Bone marrow aspirate smear: 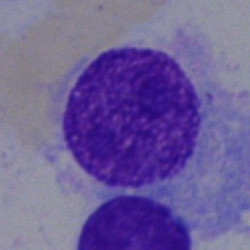 The morphological class is plasmacyte.